Bone marrow smear · Pappenheim-stained.
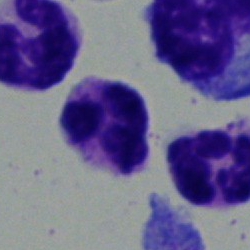Polymorphonuclear neutrophil.